Image size 250×250; bone marrow smear; cell of interest centered in the field.
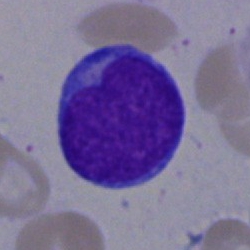Blast.